Cell of interest centered in the field · bone marrow smear · brightfield microscopy, 40× oil immersion:
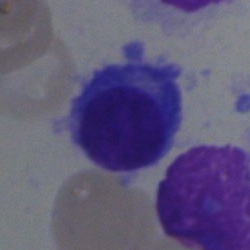 Plasma cell.